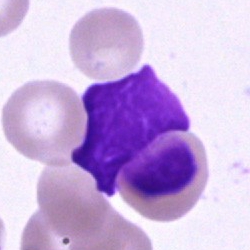Morphology consistent with an artifact.